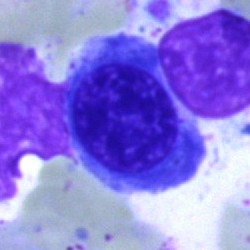

The morphological class is erythroblast.